Image size 250×250. Bone marrow smear. MGG-stained: 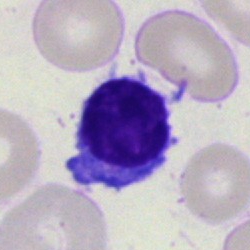 The cell shown is a lymphocyte.